Peripheral blood smear — 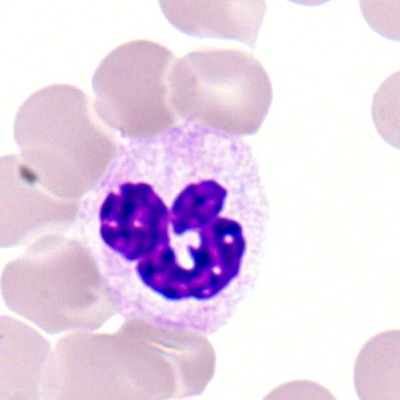
Impression → segmented neutrophil.